Peripheral blood film:
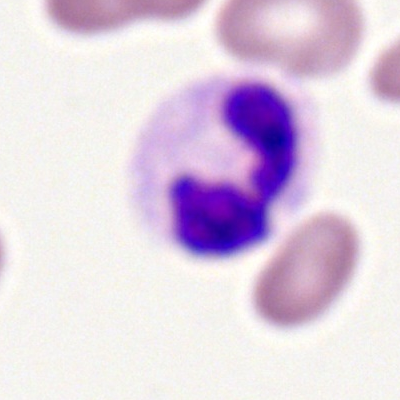

Showing a neutrophil (segmented).